Bone marrow smear; brightfield microscopy, 40× oil immersion
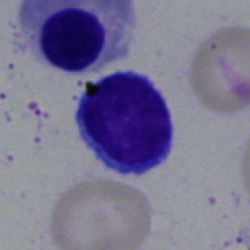 Morphology consistent with a lymphocyte.